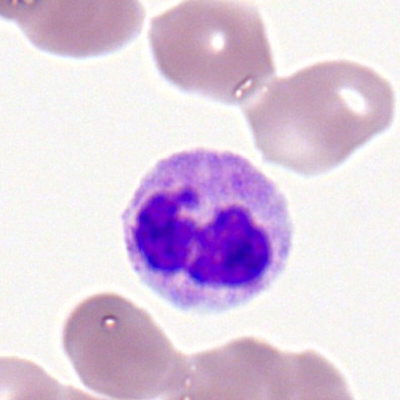Cell at the center identified as a polymorphonuclear neutrophil.